Peripheral blood smear. 400 by 400 pixels — 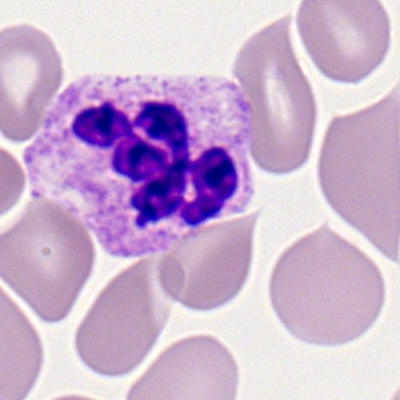
A polymorphonuclear neutrophil.